Peripheral blood smear:
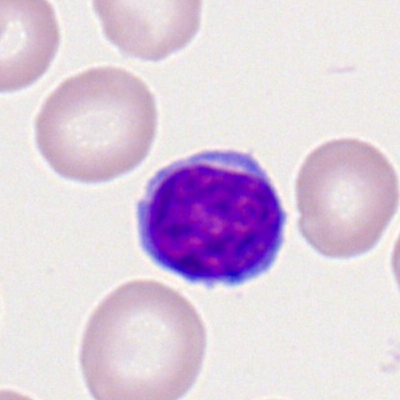
Morphology consistent with a typical lymphocyte.